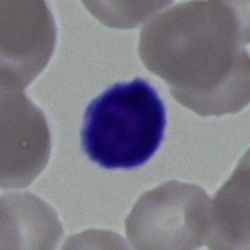Q: What type of cell is this?
A: Lymphocyte.